Cell of interest centered in the field · brightfield, 40× oil-immersion objective · bone marrow smear — 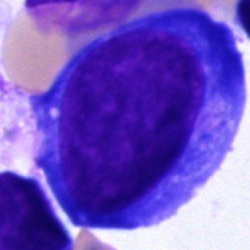

Proerythroblast.